Bone marrow aspirate smear.
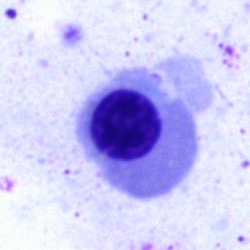
The cell type is normoblast.